Bone marrow aspirate smear — 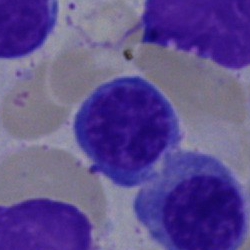 {"cell_type": "nucleated red cell"}